400×400 px · peripheral blood smear · Romanowsky stain — 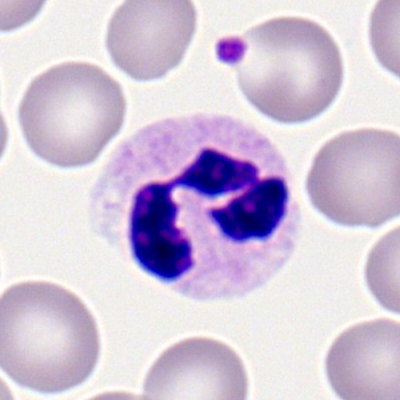 Specimen: peripheral blood film.
Cell: segmented neutrophil.
Lineage: myeloid.